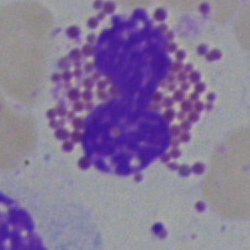

Bone marrow smear showing an eosinophil.